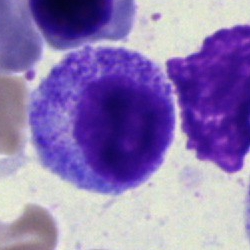Impression → myelocyte.